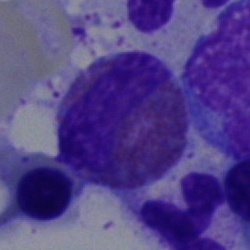 Classification — eosinophilic granulocyte.